Bone marrow smear · cropped around one cell · 250×250
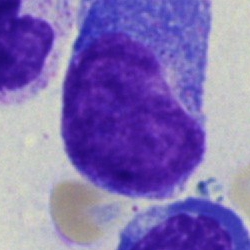The morphological class is blast cell.